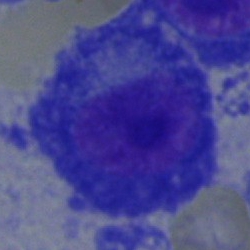This is a plasmacyte.